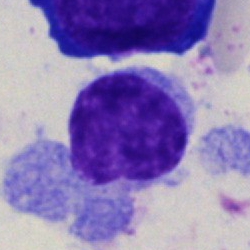

The classification is lymphocyte.